Bone marrow smear · 250 by 250 pixels · Pappenheim-stained — 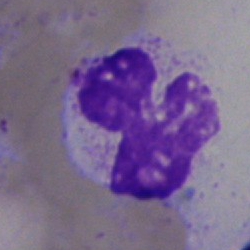 Cell at the center identified as an artifact.